Bone marrow smear — 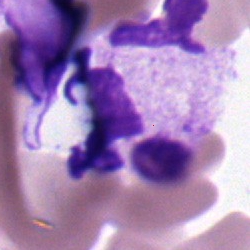
Cell type — neutrophil (segmented).